Bone marrow aspirate smear: 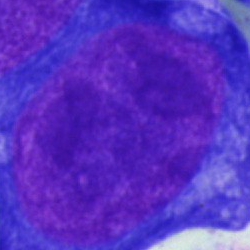
Morphological class = pronormoblast.